MGG-stained. Bone marrow aspirate smear. 250 by 250 pixels.
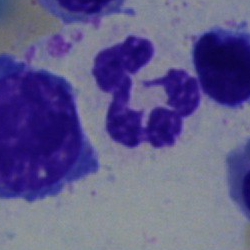

The cell shown is a segmented neutrophil.